Bone marrow smear; MGG-stained; brightfield, 40× oil-immersion objective: 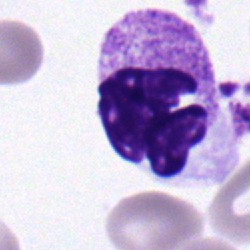

A neutrophil (segmented).